Peripheral blood smear: 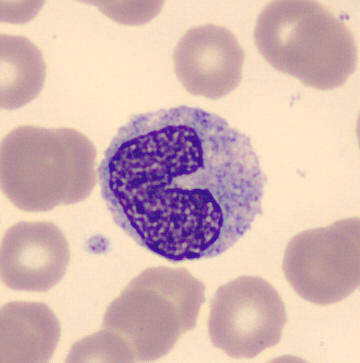

Impression — monocyte.